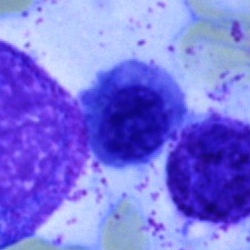The cell shown is an erythroblast.